Bone marrow aspirate smear.
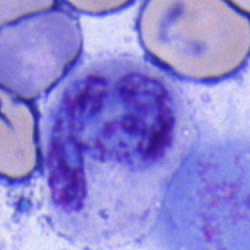 Cell at the center identified as a band neutrophil.